Peripheral blood film — 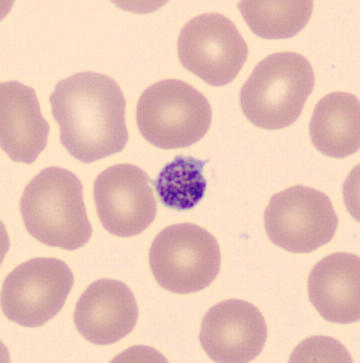 Impression — platelet (thrombocyte).